Bone marrow smear
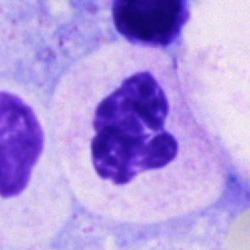
The morphological class is polymorphonuclear neutrophil.